Bone marrow smear:
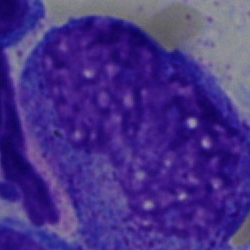
Showing a progranulocyte.